Bone marrow smear: 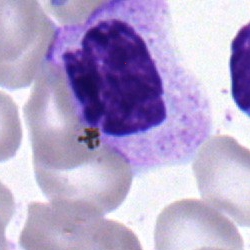 Morphology — metamyelocyte.